Cropped around one cell · bone marrow aspirate smear
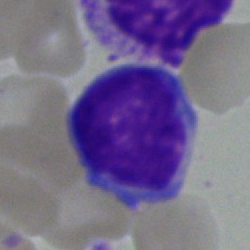 Cell type: lymphocyte.